250 by 250 pixels. Bone marrow aspirate smear. 40× objective, oil immersion.
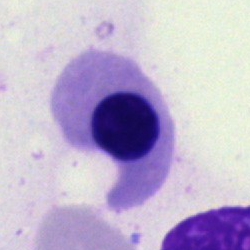
Cell type: erythroblast.